Peripheral blood film.
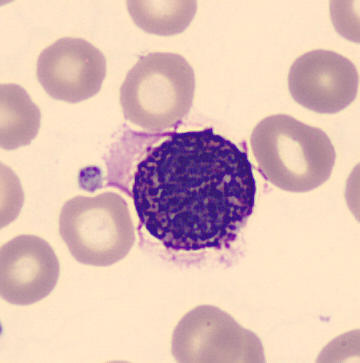Morphology → basophil.